Field centered on one cell. Bone marrow aspirate smear.
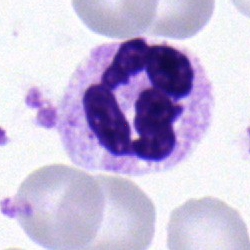 Impression — polymorphonuclear neutrophil.